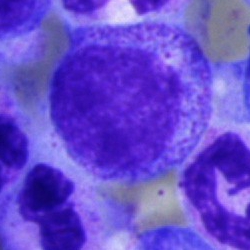Morphology consistent with a progranulocyte.